Romanowsky-type stain · cell of interest centered in the field · peripheral blood film
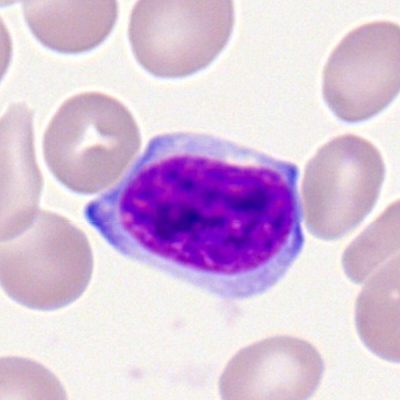

Cell — typical lymphocyte.